Bone marrow aspirate smear — 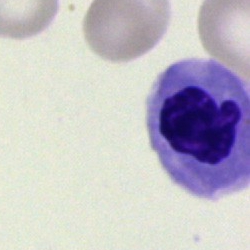 Morphology — nucleated red cell.